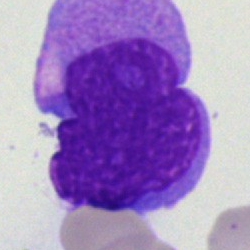The cell shown is a blast.